Bone marrow smear — 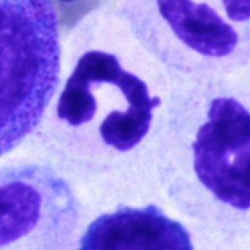

Morphology consistent with a neutrophil (segmented).